Bone marrow aspirate smear — 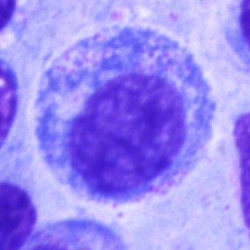Morphological class — promyelocyte.